Bone marrow smear; single-cell crop: 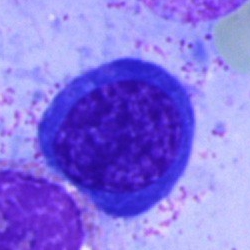
Q: What is shown here?
A: It is an erythroblast.